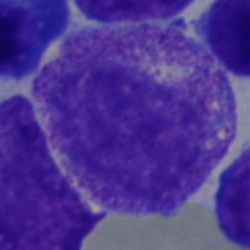Classification = myelocyte.